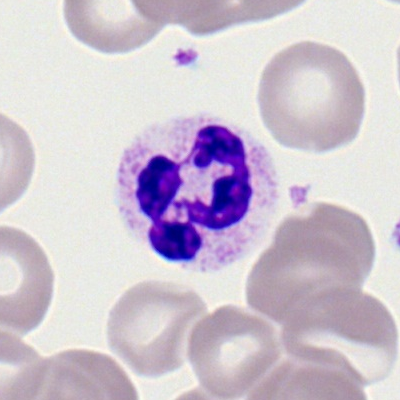

The cell type is neutrophil (segmented).